Bone marrow smear — 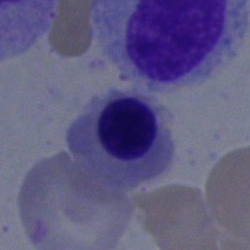
{"cell_type": "normoblast"}